May-Grünwald-Giemsa stain. Bone marrow aspirate smear.
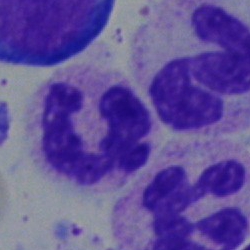 Morphology — polymorphonuclear neutrophil.